Brightfield, 40× oil-immersion objective. Bone marrow aspirate smear: 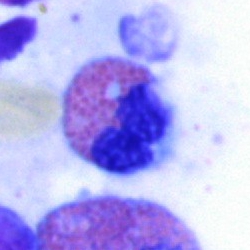

Morphological class: eosinophilic granulocyte.